Bone marrow aspirate smear — 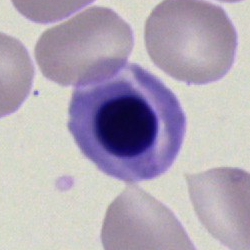
Showing a nucleated red blood cell.